Bone marrow smear.
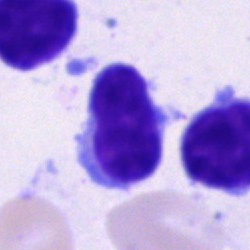Cell at the center identified as a lymphocyte.